Bone marrow aspirate smear:
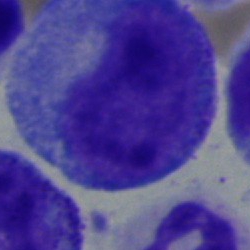Cell type = progranulocyte.